Bone marrow smear. 40× oil immersion:
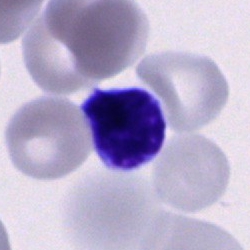 Specimen: bone marrow aspirate smear.
Cell type: unidentifiable cell.